Bone marrow aspirate smear
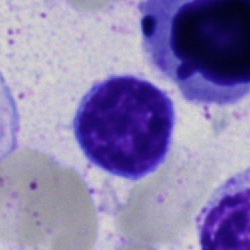 Cell type — lymphocyte.